Bone marrow smear:
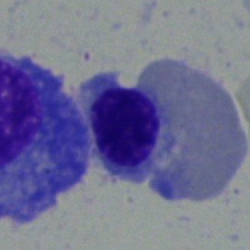
Classification — nucleated red blood cell.